Bone marrow aspirate smear.
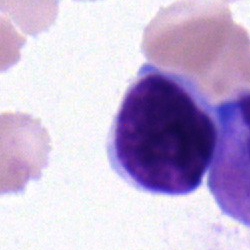

Classification = lymphocyte.